Bone marrow smear. Cell of interest centered in the field
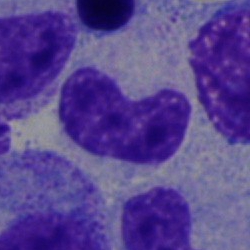

Morphology consistent with a stab cell.